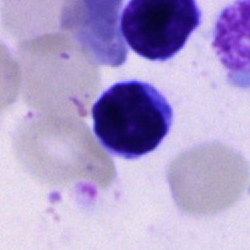

Specimen: bone marrow smear.
Cell: plasmacyte.